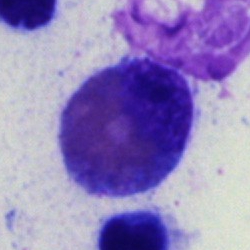Eosinophilic granulocyte.